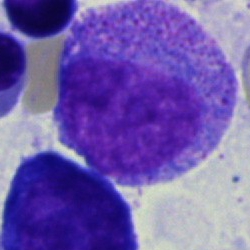Progranulocyte.